Peripheral blood smear · cell of interest centered in the field
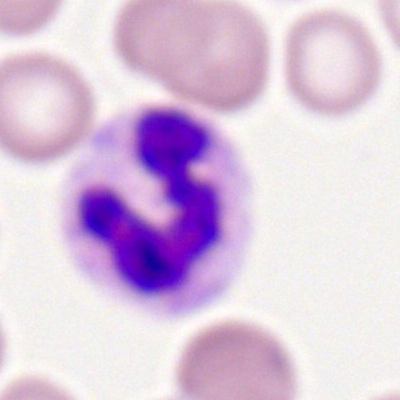

Impression — neutrophil (segmented).